Bone marrow aspirate smear · May-Grünwald-Giemsa stain · cropped around one cell
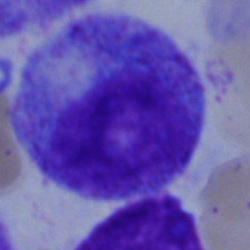 A progranulocyte.